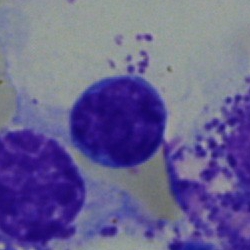Bone marrow aspirate smear, cell at the center — lymphocyte.